MGG-stained. Bone marrow smear: 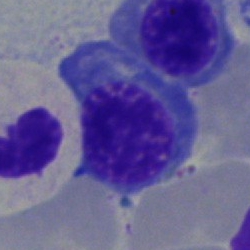{"cell_type": "nucleated red cell"}